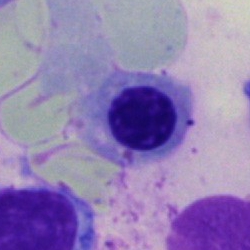Impression — erythroblast.